Pappenheim-stained · brightfield, 40× oil-immersion objective · bone marrow aspirate smear: 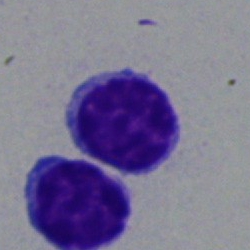 The cell shown is a lymphocyte.